Bone marrow smear
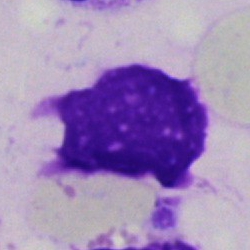

Specimen: bone marrow aspirate smear.
Cell type: artefact.